Bone marrow smear: 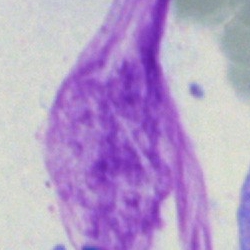 Cell — artifact.